Bone marrow aspirate smear.
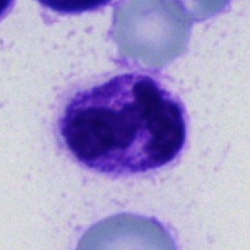Segmented neutrophil.